Bone marrow smear · 40× oil immersion.
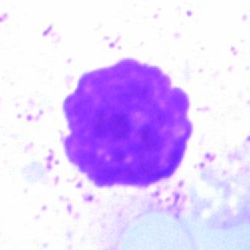

Specimen: bone marrow aspirate smear.
Cell: artefact.